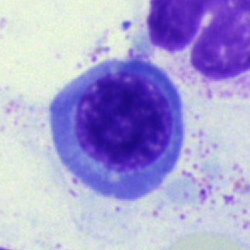 Q: What is shown here?
A: It is a nucleated red cell.